Bone marrow smear — 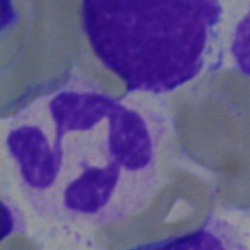Morphological class — polymorphonuclear neutrophil.